Bone marrow aspirate smear
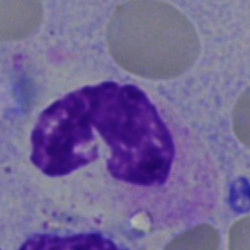 Q: Identify the cell.
A: It is a neutrophil (band).